Bone marrow aspirate smear: 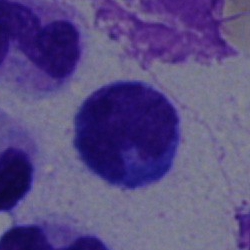Morphology — lymphocyte.